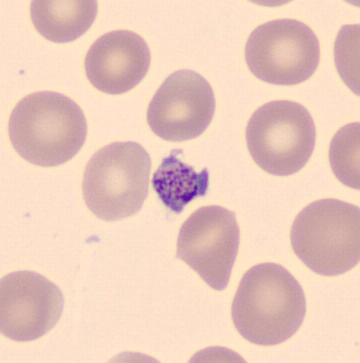 Image: Peripheral blood smear. Morphology — platelet (thrombocyte).